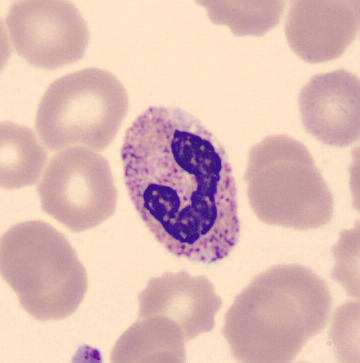

Specimen: peripheral blood smear.
Classification: band-form neutrophil.
Lineage: myeloid.